Bone marrow smear: 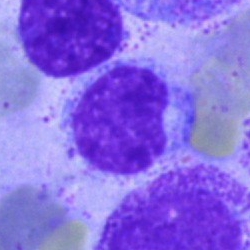

The cell shown is a lymphocyte.